Bone marrow smear. 40× oil immersion. May-Grünwald-Giemsa/Pappenheim stain.
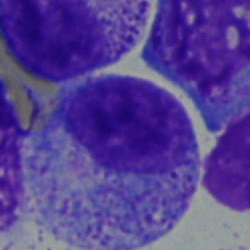

Cell at the center identified as a myelocyte.